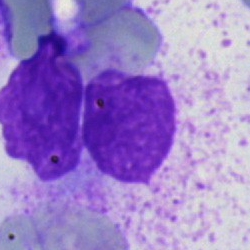An artifact on a bone marrow smear.